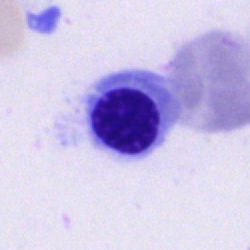
The cell type is erythroblast.